Bone marrow smear
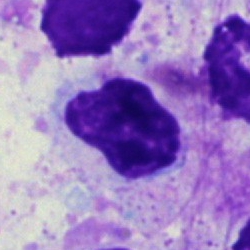 Q: What is shown here?
A: An artefact.